Romanowsky-stained; peripheral blood film — 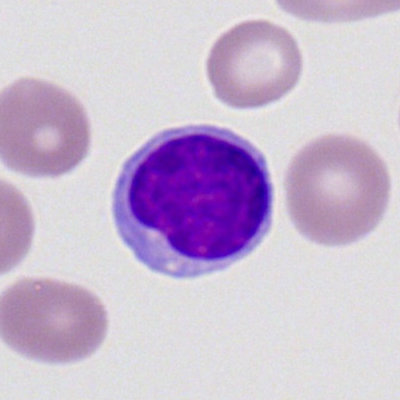
Impression — lymphocyte.